Bone marrow smear. Cell of interest centered in the field: 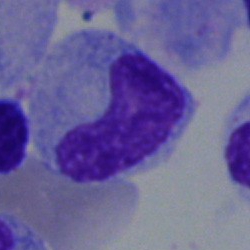

Morphology consistent with a neutrophil (band).